Cropped around one cell. Bone marrow aspirate smear — 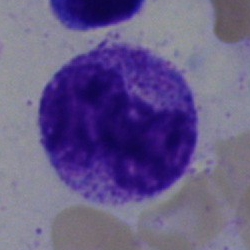 Q: What cell is this?
A: A metamyelocyte.